40× oil immersion. May-Grünwald-Giemsa/Pappenheim stain. Bone marrow aspirate smear.
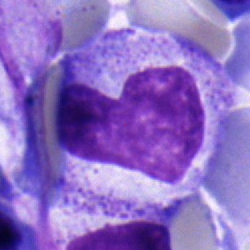
Impression — metamyelocyte.